Bone marrow smear
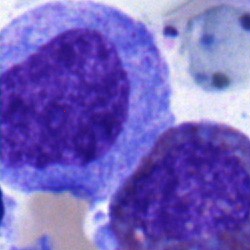 Specimen: bone marrow smear.
Classification: progranulocyte.
Lineage: myeloid.